Single-cell crop. Bone marrow aspirate smear. MGG-stained: 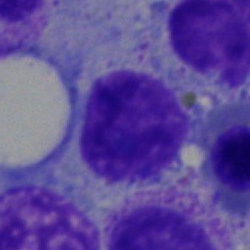
Showing a lymphocyte.